Bone marrow smear; field centered on one cell.
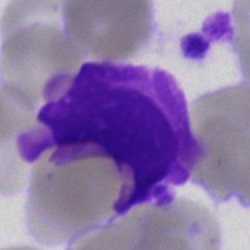

Cell at the center identified as an artefact.